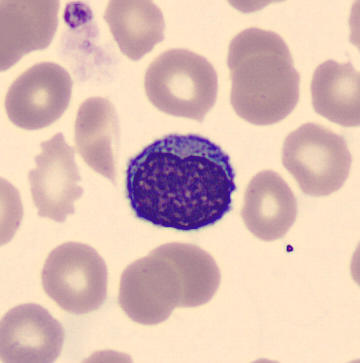 Morphology consistent with a lymphocyte.
Single-cell crop; peripheral blood smear.